Field centered on one cell. Bone marrow aspirate smear
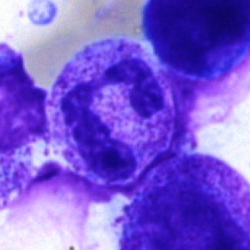The cell is neutrophil (segmented).